Bone marrow aspirate smear. Image size 250×250. Cropped around one cell: 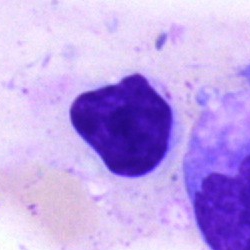
Specimen: bone marrow smear.
Cell: artefact.